Bone marrow aspirate smear:
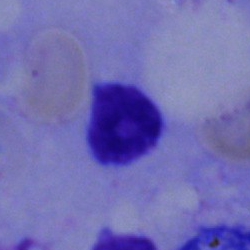
The cell shown is a lymphocyte.